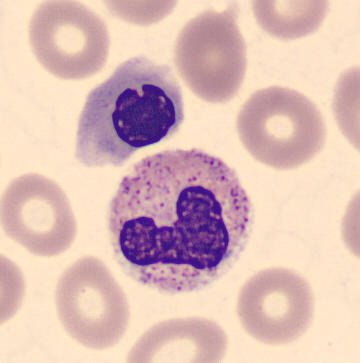 Single-cell crop from a peripheral blood smear: band neutrophil.